Field centered on one cell; bone marrow aspirate smear; 250×250 — 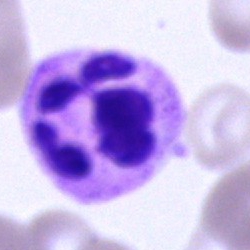 A segmented neutrophil.